Bone marrow smear · brightfield microscopy, 40× oil immersion
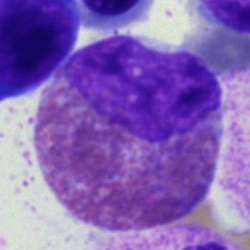

Morphology consistent with an eosinophilic granulocyte.